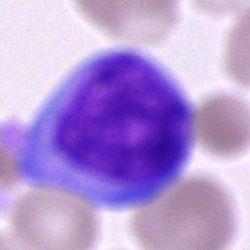Bone marrow smear showing a blast.